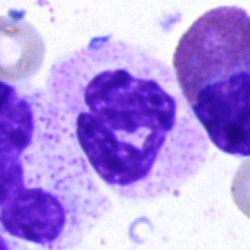

A neutrophil (segmented) on a bone marrow smear.